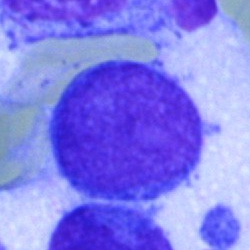 Classification — blast.